Bone marrow smear; MGG-stained: 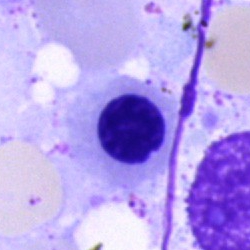 The cell shown is a normoblast.